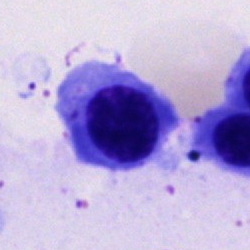
A normoblast on a bone marrow smear.